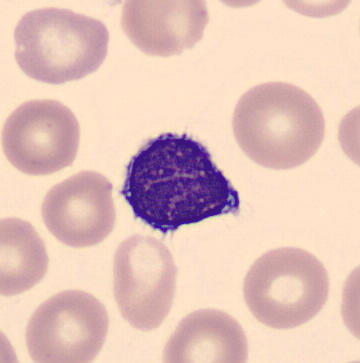Q: What is this?
A: This is a lymphocyte.